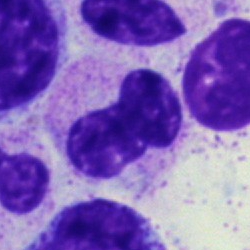Q: What is the morphological classification of this cell?
A: A polymorphonuclear neutrophil.